Bone marrow smear — 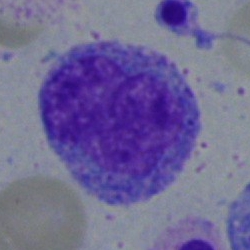Classification = monocyte.